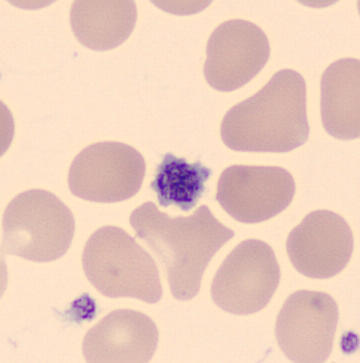
Q: What is shown here?
A: A platelet (thrombocyte).

Peripheral blood smear.